Bone marrow smear
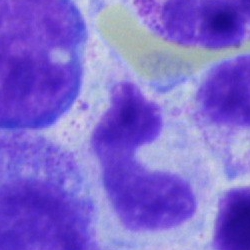
Morphology consistent with a neutrophil (band).